Bone marrow smear.
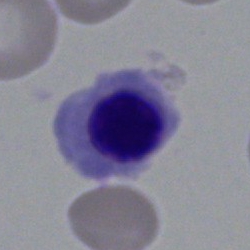 Q: Which cell type is shown here?
A: It is a normoblast.